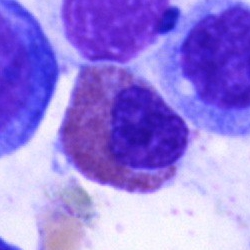Q: Which cell type is shown here?
A: An eosinophilic granulocyte.